40× objective, oil immersion · May-Grünwald-Giemsa/Pappenheim stain · bone marrow aspirate smear
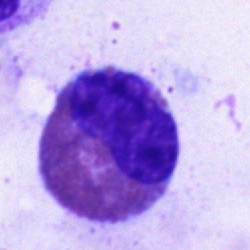 Showing an eosinophilic granulocyte.